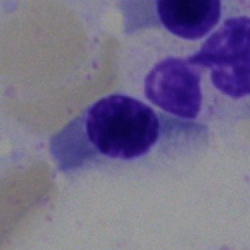
Q: Identify the cell.
A: This is a nucleated red cell.